Bone marrow aspirate smear:
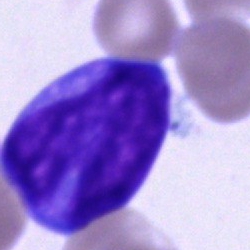Morphology — blast.